Bone marrow smear:
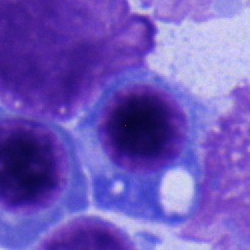
Specimen: bone marrow aspirate smear.
Classification: erythroblast.
Lineage: erythroid.